Bone marrow smear. 250×250: 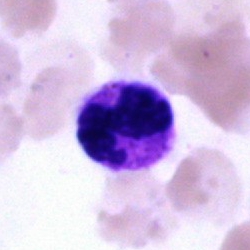
Impression — neutrophil (segmented).